Bone marrow smear
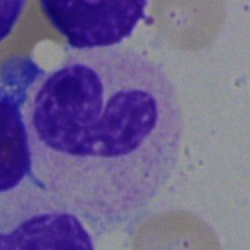Q: What is the morphological classification of this cell?
A: It is a segmented neutrophil.